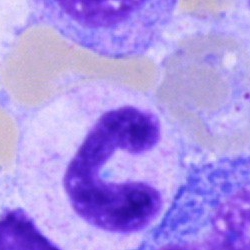Specimen: bone marrow aspirate smear.
Classification: neutrophil (band).
Lineage: myeloid.